40× oil immersion. Bone marrow aspirate smear:
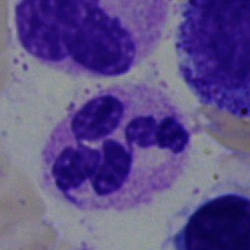 A segmented neutrophil.